May-Grünwald-Giemsa-stained · imaged on a CellaVision DM96 analyser · peripheral blood smear: 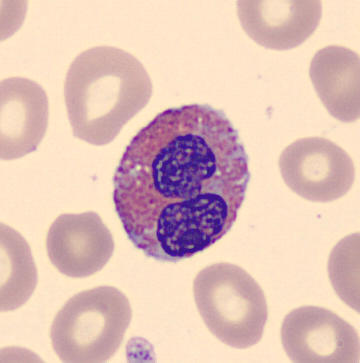

Q: Identify the cell.
A: It is an eosinophil.